May-Grünwald-Giemsa stain · bone marrow smear:
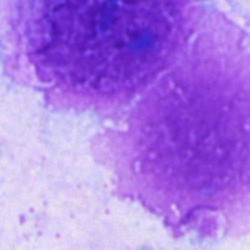 Specimen: bone marrow aspirate smear.
Classification: artifact.